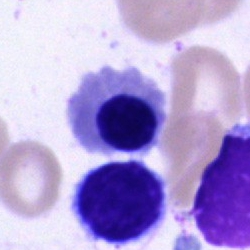
Classification = normoblast.